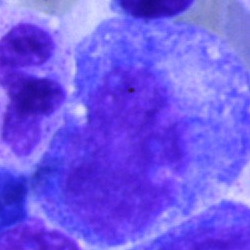

A promyelocyte.